Bone marrow smear. Brightfield microscopy, 40× oil immersion. May-Grünwald-Giemsa/Pappenheim stain — 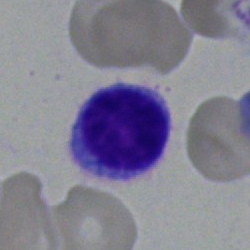 Cell — lymphocyte.